Brightfield, 40× oil-immersion objective; bone marrow aspirate smear:
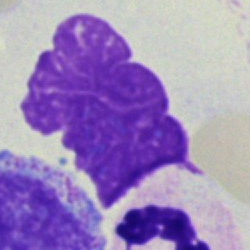Cell at the center identified as an artefact.